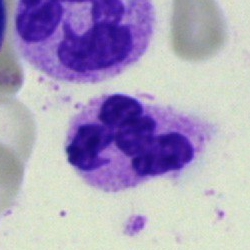
Cell at the center identified as a segmented neutrophil.